Brightfield microscopy, 40× oil immersion; MGG-stained; bone marrow smear
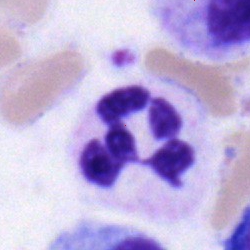
Cell at the center identified as a neutrophil (segmented).